Bone marrow smear.
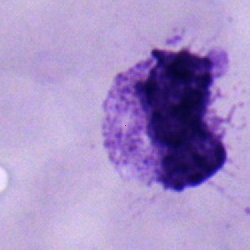Specimen: bone marrow smear.
Morphological class: neutrophil (segmented).
Lineage: myeloid.